250×250 px. Bone marrow aspirate smear. Field centered on one cell — 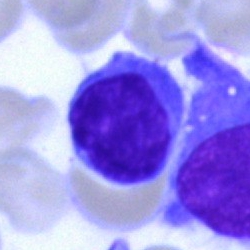

The morphological class is lymphocyte.